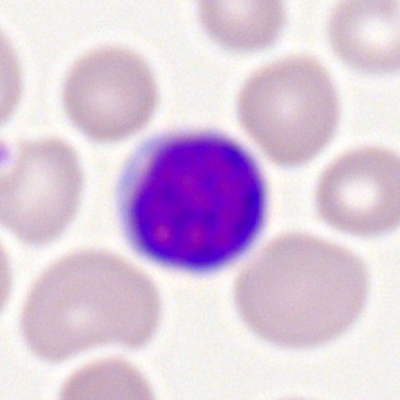Q: What is the morphological classification of this cell?
A: A typical lymphocyte.